Bone marrow smear.
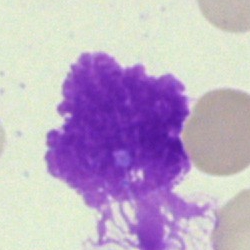
Q: What is shown here?
A: An artefact.